Bone marrow smear. Field centered on one cell: 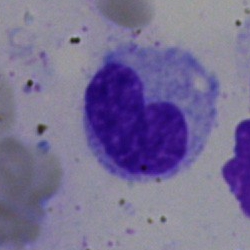

This is a metamyelocyte.